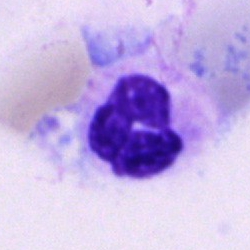

Morphological class — polymorphonuclear neutrophil.